MGG-stained; bone marrow aspirate smear; 250×250 px:
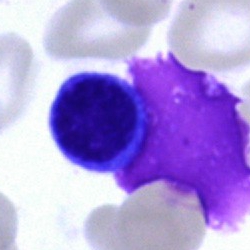
Specimen: bone marrow aspirate smear.
Classification: artifact.